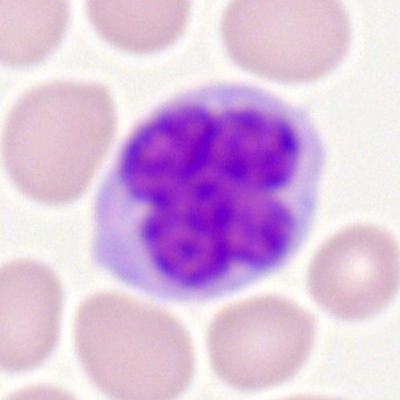

Monocyte.